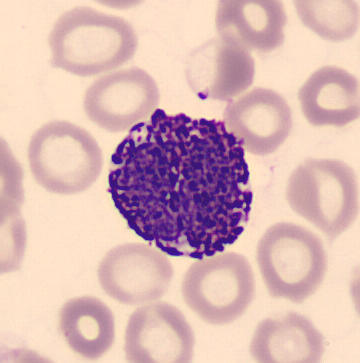

MGG stain; peripheral blood smear.
Morphology → basophilic granulocyte.